Bone marrow smear — 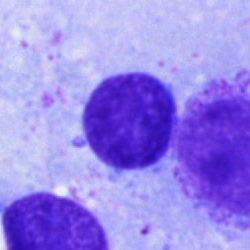

A lymphocyte.